Bone marrow aspirate smear: 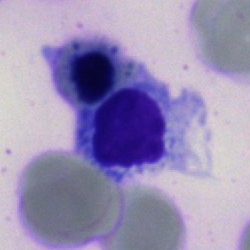
Classification = erythroblast.